Bone marrow smear; cropped around one cell:
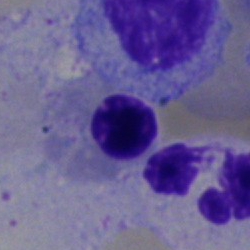The cell shown is an erythroblast.